Bone marrow aspirate smear.
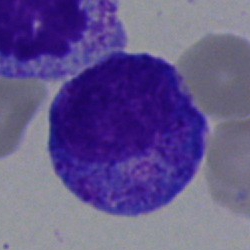Progranulocyte.